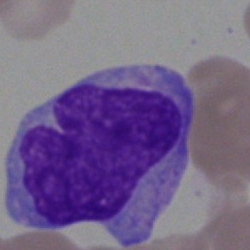

Blast cell.